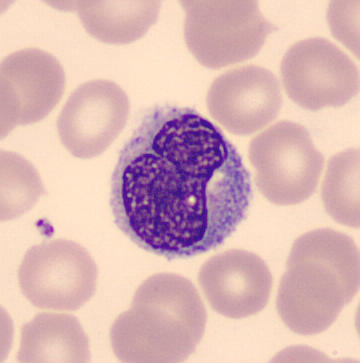 Image: Peripheral blood film.

Impression → monocyte.